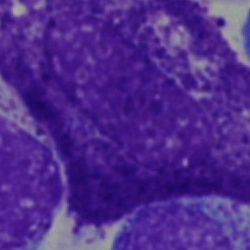 Impression — other cell.